Bone marrow aspirate smear; 250×250 — 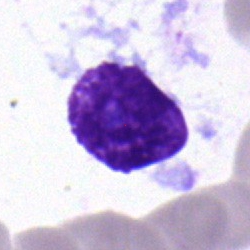Classification = blast.